Bone marrow smear — 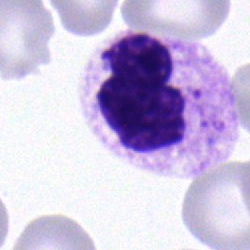Specimen: bone marrow smear.
Cell: segmented neutrophil.
Lineage: myeloid.